40× oil immersion. Bone marrow aspirate smear:
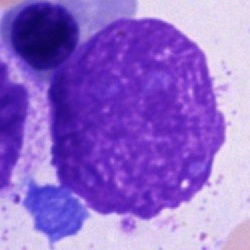Q: What is shown here?
A: Artefact.